250 by 250 pixels. Field centered on one cell. Bone marrow smear: 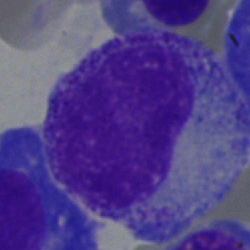Specimen: bone marrow aspirate smear.
Morphological class: myelocyte.
Lineage: myeloid.